Peripheral blood film. Romanowsky-type stain — 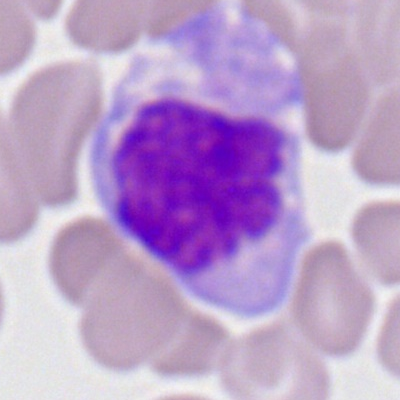 Morphology consistent with a monocyte.